Bone marrow aspirate smear:
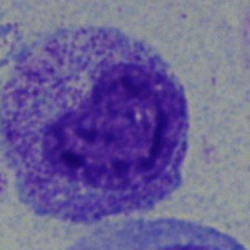 A myelocyte.